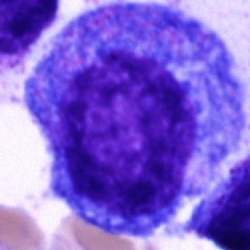Morphological class = promyelocyte.